Bone marrow aspirate smear: 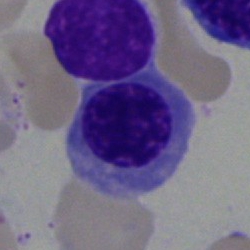

Morphology consistent with a normoblast.